Bone marrow smear; brightfield microscopy, 40× oil immersion — 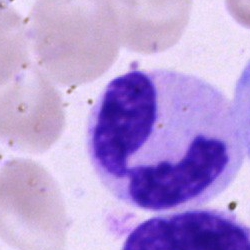Q: What cell is this?
A: Segmented neutrophil.